Bone marrow smear: 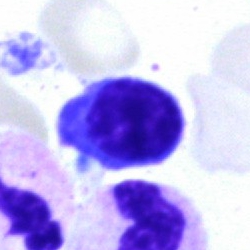
Specimen: bone marrow aspirate smear.
Morphological class: lymphocyte.
Lineage: lymphoid.